Bone marrow aspirate smear — 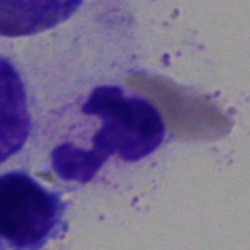 This is a segmented neutrophil.